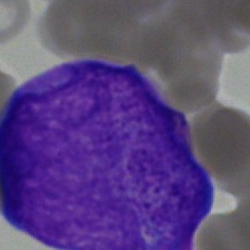Q: Which cell type is shown here?
A: It is a blast.